Bone marrow aspirate smear. Field centered on one cell: 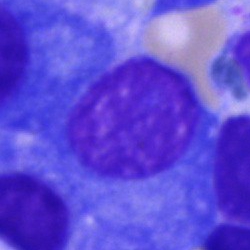

Classification = plasmacyte.